Bone marrow aspirate smear; cropped around one cell: 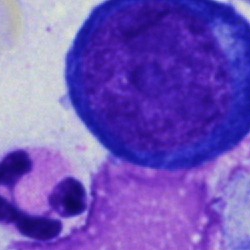
Proerythroblast.